Bone marrow aspirate smear
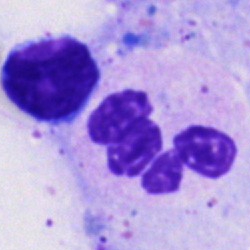Cell at the center identified as a neutrophil (segmented).